Bone marrow aspirate smear — 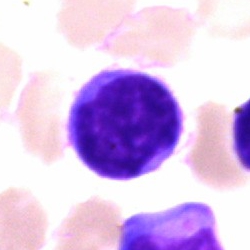 Showing a lymphocyte.